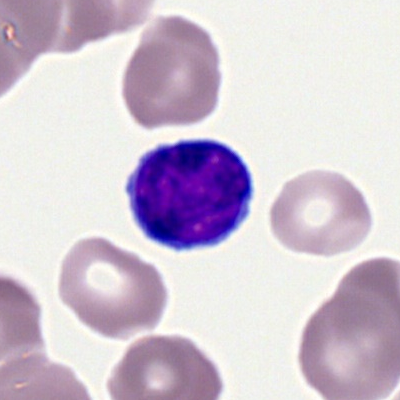

Cell at the center identified as a typical lymphocyte.